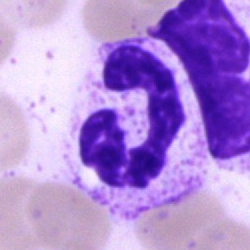Q: What cell is this?
A: Polymorphonuclear neutrophil.